Bone marrow smear
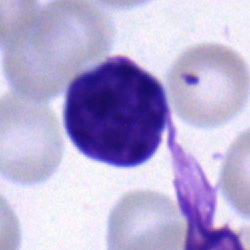
The classification is lymphocyte.